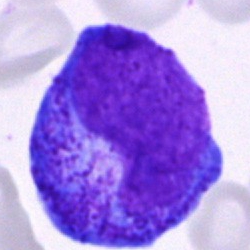

Impression → progranulocyte.